Bone marrow aspirate smear; 40× oil immersion; cropped around one cell:
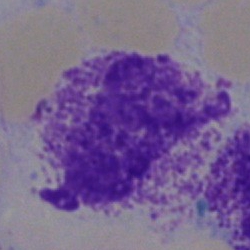Specimen: bone marrow aspirate smear.
Classification: artefact.